250 by 250 pixels; bone marrow smear: 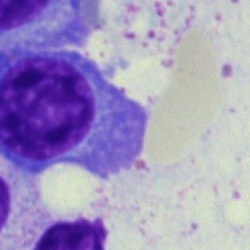 Morphological class = plasmacyte.